Bone marrow aspirate smear: 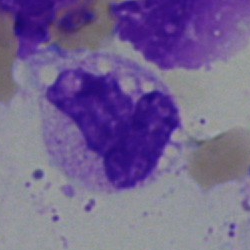Cell at the center identified as a band neutrophil.